Brightfield, 100× oil-immersion objective; Romanowsky stain; peripheral blood film
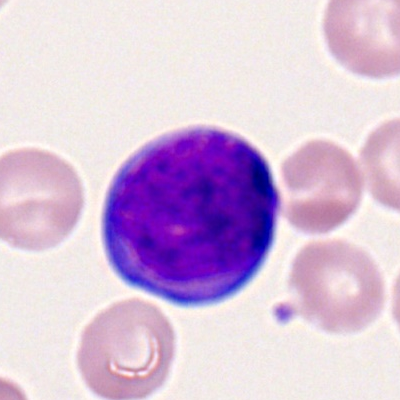
A myeloid blast.